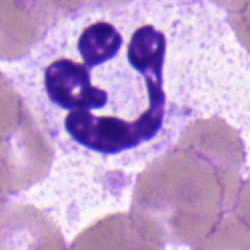

Morphology consistent with a polymorphonuclear neutrophil.